Bone marrow aspirate smear:
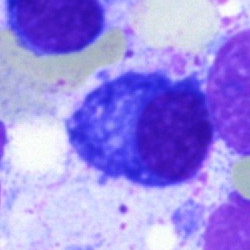 This is a plasmacyte.